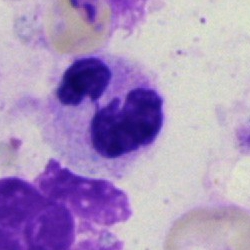

Morphology — neutrophil (segmented).